40× objective, oil immersion; bone marrow aspirate smear
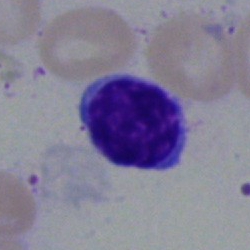The cell shown is a lymphocyte.